Bone marrow aspirate smear:
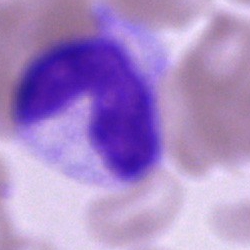 Morphology — band neutrophil.